Peripheral blood film. 100× oil immersion, 14.14 px/µm
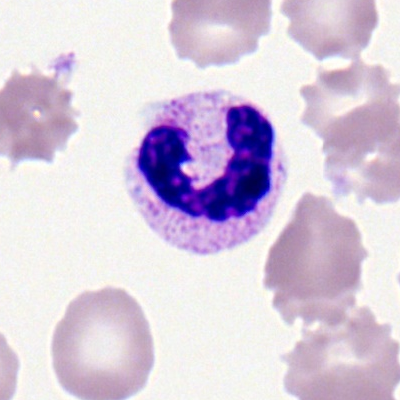 This is a polymorphonuclear neutrophil.